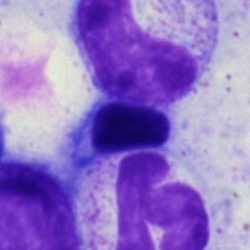

Single-cell crop from a bone marrow smear: lymphocyte.